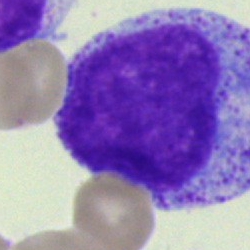
Morphology → progranulocyte.